Bone marrow aspirate smear; single-cell crop — 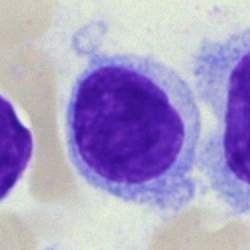 Hairy cell.